Bone marrow aspirate smear. Cell of interest centered in the field
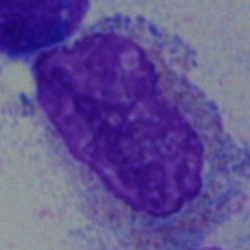 An eosinophil.